Bone marrow smear: 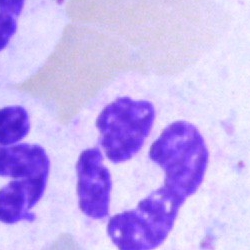

Cell at the center identified as a segmented neutrophil.